Bone marrow aspirate smear — 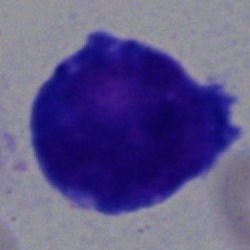 Cell type — blast.